Brightfield, 40× oil-immersion objective; May-Grünwald-Giemsa/Pappenheim stain; bone marrow aspirate smear — 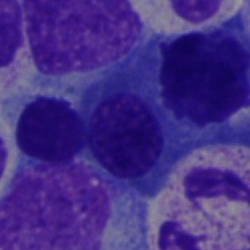

This is a normoblast.